Bone marrow aspirate smear; image size 250×250; May-Grünwald-Giemsa stain — 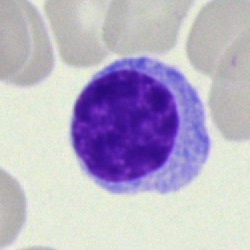 Q: What cell is this?
A: It is a lymphocyte.